Brightfield microscopy, 40× oil immersion. Bone marrow aspirate smear:
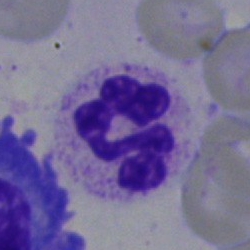
{"cell_type": "polymorphonuclear neutrophil", "lineage": "myeloid"}